May-Grünwald-Giemsa/Pappenheim stain. Bone marrow smear. 40× oil immersion.
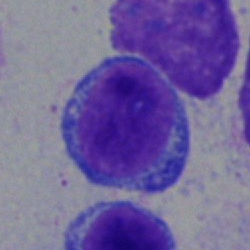Q: Identify the cell.
A: This is a lymphocyte.